Bone marrow aspirate smear · Pappenheim-stained.
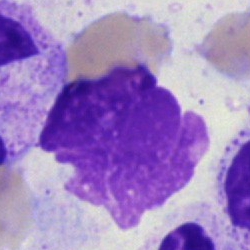

{"cell_type": "artefact"}